Bone marrow smear; 250×250; single-cell crop
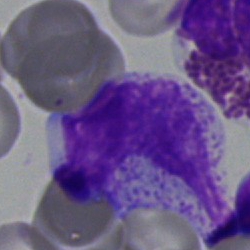
{"cell_type": "myelocyte", "lineage": "myeloid"}